Bone marrow aspirate smear; 250×250
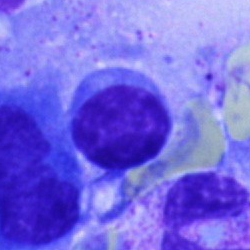
The cell shown is a plasmacyte.